Bone marrow aspirate smear — 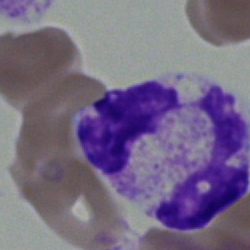Morphology consistent with a neutrophil (segmented).